Bone marrow aspirate smear.
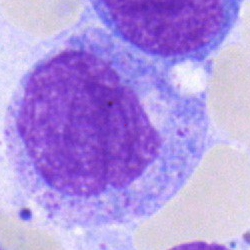Morphology → myelocyte.